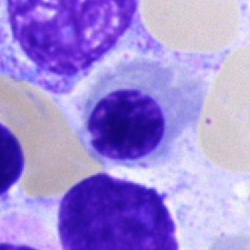 Cell — nucleated red cell.